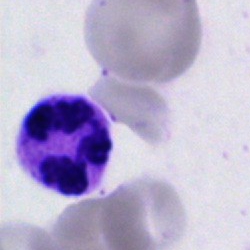

Morphological class — segmented neutrophil.